Brightfield, 40× oil-immersion objective · bone marrow smear: 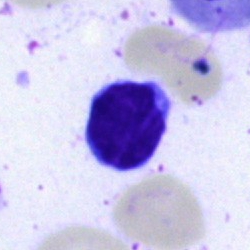Q: Identify the cell.
A: It is a lymphocyte.